Romanowsky-type stain; peripheral blood film:
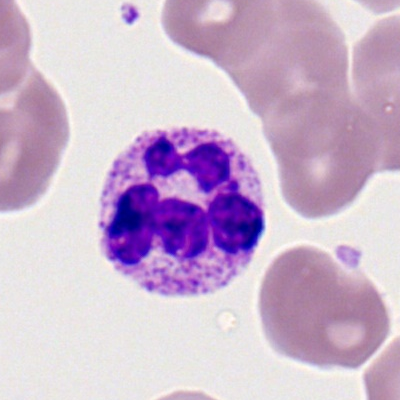Specimen: peripheral blood smear.
Morphological class: neutrophil (segmented).
Lineage: myeloid.